Bone marrow smear:
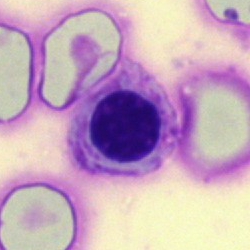Normoblast.